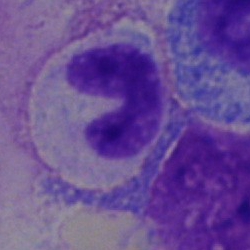

Cell = band-form neutrophil.